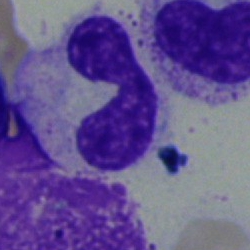
A band neutrophil.